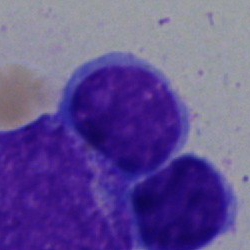The cell is lymphocyte.